Peripheral blood smear; cell of interest centered in the field:
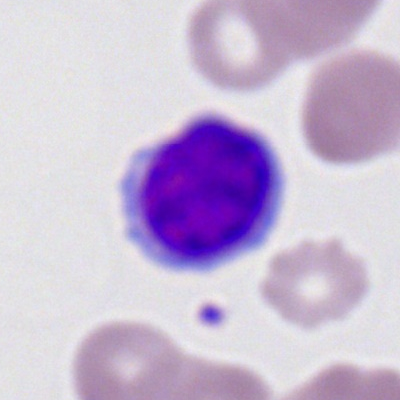
Specimen: peripheral blood smear.
Morphological class: typical lymphocyte.
Lineage: lymphoid.